250 by 250 pixels; cropped around one cell; bone marrow smear.
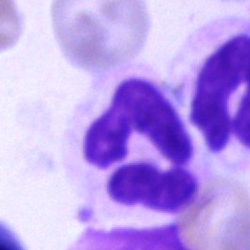The cell shown is a neutrophil (segmented).